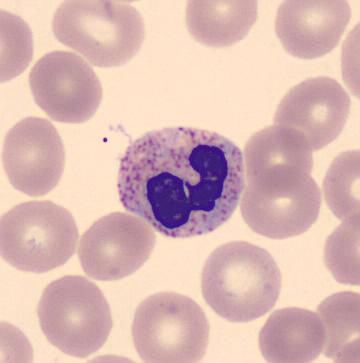Specimen: peripheral blood smear.
Classification: polymorphonuclear neutrophil.